Field centered on one cell; 250×250 px; bone marrow smear: 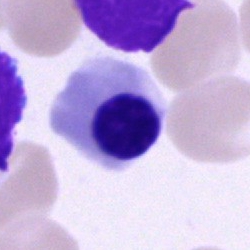 Morphology → nucleated red cell.